250 by 250 pixels. May-Grünwald-Giemsa/Pappenheim stain. Bone marrow smear
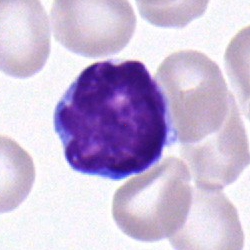Morphology consistent with a lymphocyte.